Bone marrow aspirate smear; cell of interest centered in the field: 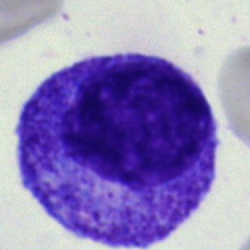
{"cell_type": "promyelocyte"}